Bone marrow smear:
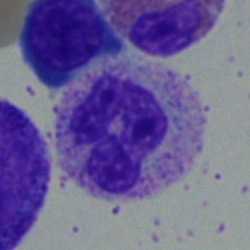

Cell at the center identified as a polymorphonuclear neutrophil.